May-Grünwald-Giemsa stain. Bone marrow smear — 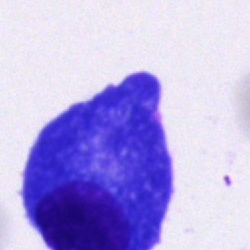Q: Identify the cell.
A: Plasma cell.